Bone marrow aspirate smear:
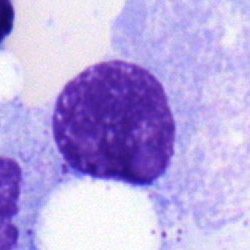
This is a plasma cell.